Image size 250×250. Bone marrow aspirate smear: 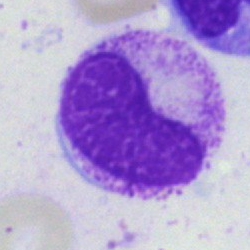

Q: What type of cell is this?
A: A band-form neutrophil.